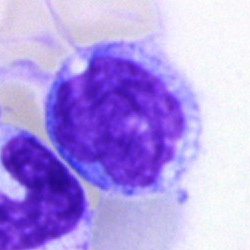

Cell at the center identified as a monocyte.